Bone marrow aspirate smear. 40× objective, oil immersion — 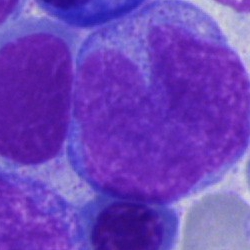
Showing a monocyte.